Bone marrow smear
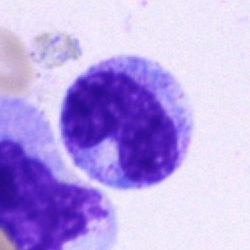 Band-form neutrophil.